Cropped around one cell · Romanowsky-type stain · peripheral blood smear:
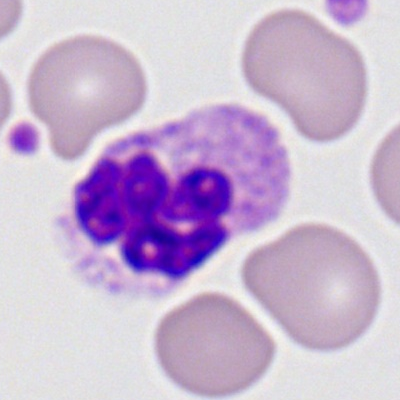
Q: What is the morphological classification of this cell?
A: A neutrophil (segmented).